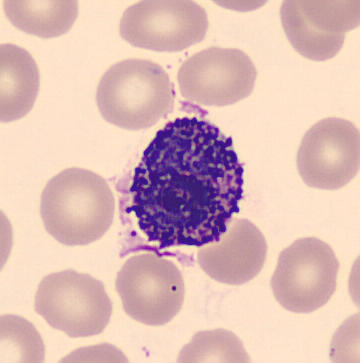

{"cell_type": "basophil"}
Peripheral blood film; field centered on one cell; MGG stain.